Bone marrow aspirate smear. Pappenheim-stained. 40× oil immersion
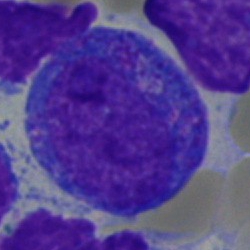 This is a progranulocyte.